Brightfield, 40× oil-immersion objective. Bone marrow aspirate smear.
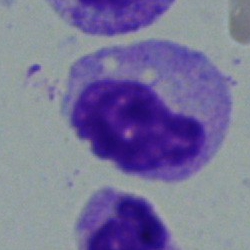Q: Which cell type is shown here?
A: A monocyte.